Bone marrow smear.
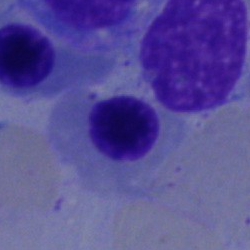 Q: What is the morphological classification of this cell?
A: This is a nucleated red blood cell.